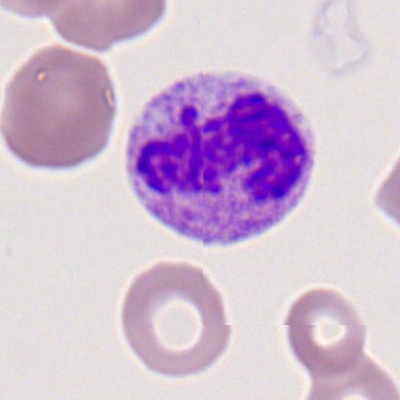Morphology — polymorphonuclear neutrophil.